Bone marrow smear:
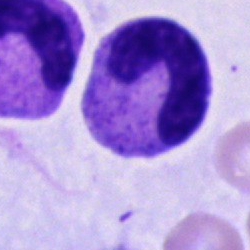
Classification = band neutrophil.